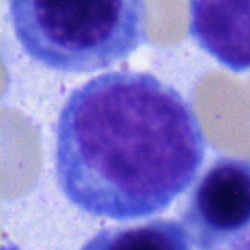 Showing a lymphocyte.